Bone marrow aspirate smear; May-Grünwald-Giemsa stain; brightfield microscopy, 40× oil immersion.
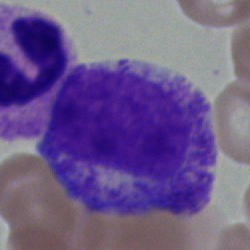Specimen: bone marrow smear.
Cell: myelocyte.
Lineage: myeloid.